May-Grünwald-Giemsa/Pappenheim stain; bone marrow aspirate smear; cell of interest centered in the field:
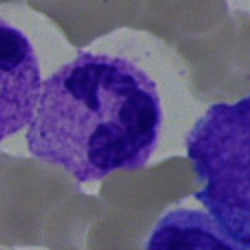Showing a neutrophil (segmented).